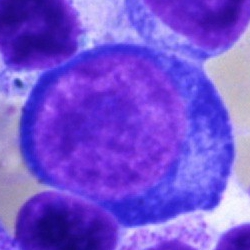 Specimen: bone marrow aspirate smear.
Cell: pronormoblast.
Lineage: erythroid.